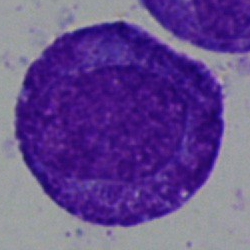Specimen: bone marrow smear.
Classification: progranulocyte.